MGG-stained. Bone marrow aspirate smear: 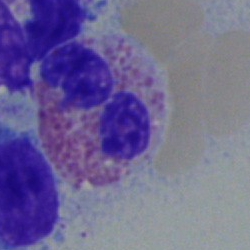

Showing an eosinophil.